250 by 250 pixels · bone marrow smear
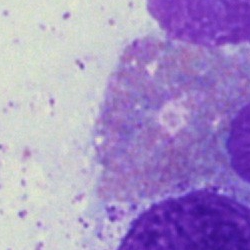

This is an artefact.